40× objective, oil immersion · bone marrow aspirate smear:
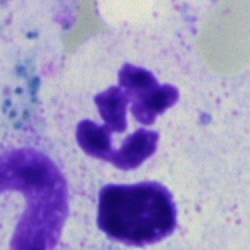

{"cell_type": "neutrophil (segmented)"}